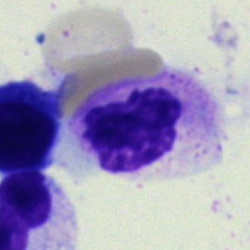Q: Which cell type is shown here?
A: This is a polymorphonuclear neutrophil.